Bone marrow smear; field centered on one cell:
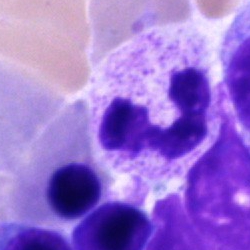

Specimen: bone marrow smear.
Classification: neutrophil (segmented).